Peripheral blood film. CellaVision DM96 digital cell image: 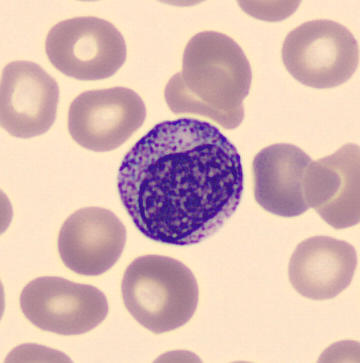The cell shown is a myelocyte.